Bone marrow smear: 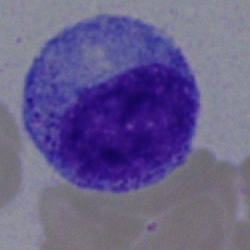

Morphology → progranulocyte.